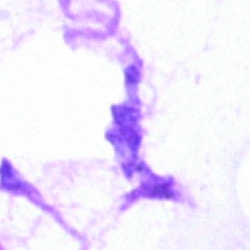An artifact on a bone marrow smear.